Bone marrow aspirate smear · May-Grünwald-Giemsa/Pappenheim stain: 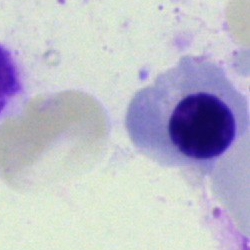
{"cell_type": "erythroblast", "lineage": "erythroid"}